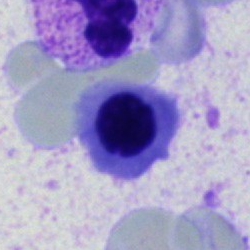 Specimen: bone marrow smear.
Morphological class: erythroblast.
Lineage: erythroid.